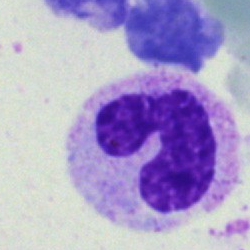Bone marrow aspirate smear, cell at the center — neutrophil (band).